MGG-stained; bone marrow smear — 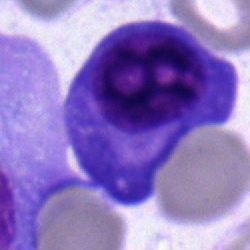
Cell type: plasma cell.